Image size 250×250; bone marrow aspirate smear; brightfield microscopy, 40× oil immersion:
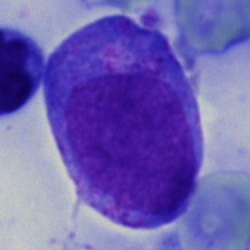 Q: Which cell type is shown here?
A: A promyelocyte.